Bone marrow aspirate smear.
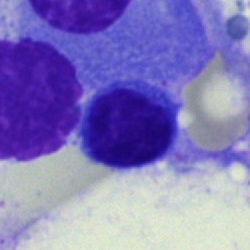 Classification: lymphocyte.